Bone marrow smear: 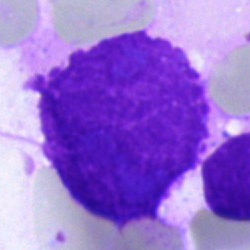

Impression — artifact.